Bone marrow aspirate smear. 40× objective, oil immersion. Single-cell crop:
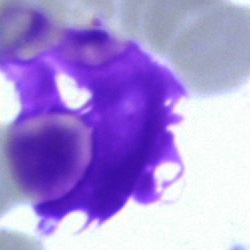This is an artifact.